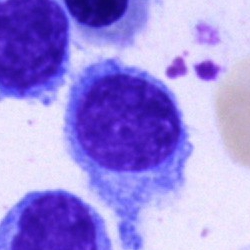
Cell type: lymphocyte.